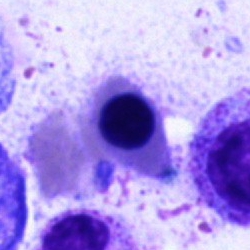A normoblast.